Bone marrow aspirate smear: 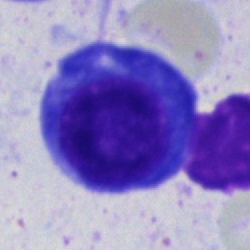 Q: What cell is this?
A: It is a nucleated red blood cell.